Peripheral blood smear
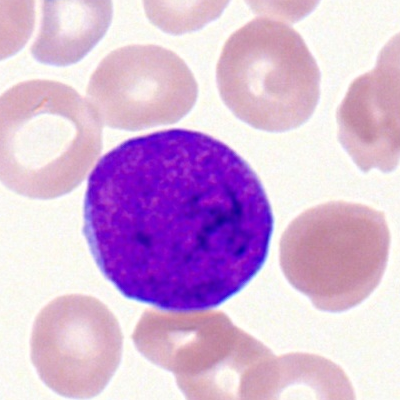

This is a myeloblast.